Cell of interest centered in the field · MGG-stained · bone marrow smear: 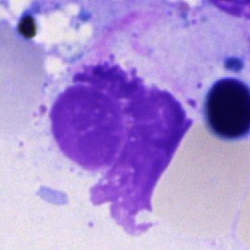

An artefact.